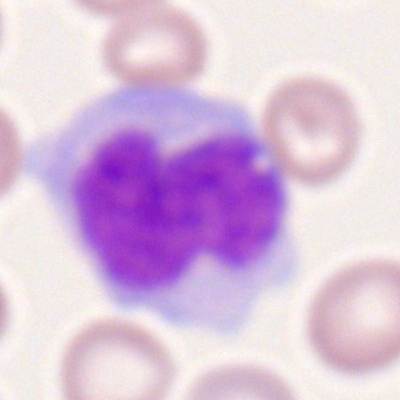

Q: What is shown here?
A: It is a monocyte.